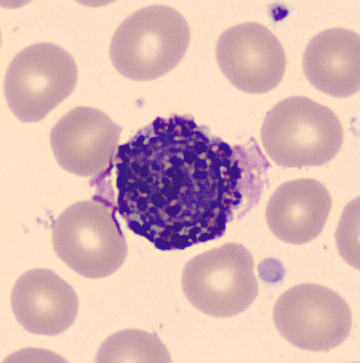 Cell type: basophilic granulocyte. Peripheral blood smear.